Bone marrow aspirate smear: 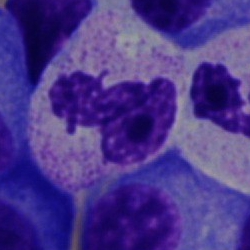 Morphology → segmented neutrophil.